Bone marrow aspirate smear: 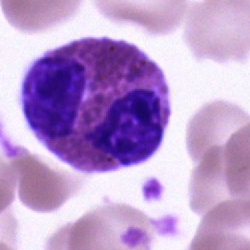 Q: What is shown here?
A: This is an eosinophil.